250×250 px; bone marrow aspirate smear: 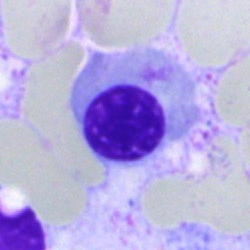

Cell = erythroblast.